Bone marrow smear — 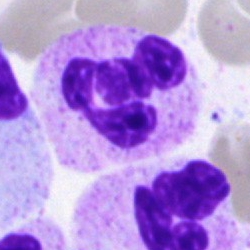Cell type: segmented neutrophil.